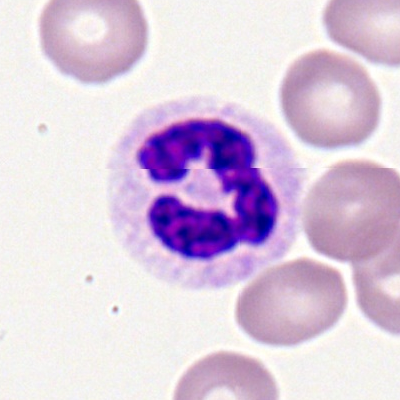 Morphological class = polymorphonuclear neutrophil.